Bone marrow smear:
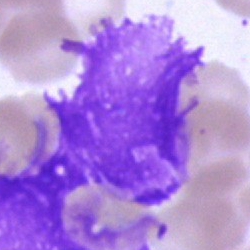 An artifact.